Bone marrow aspirate smear; Pappenheim-stained; 250×250 px
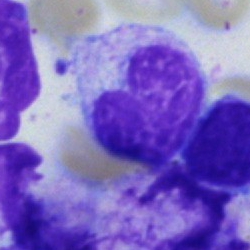The cell type is metamyelocyte.